250×250 px. 40× objective, oil immersion. Bone marrow smear:
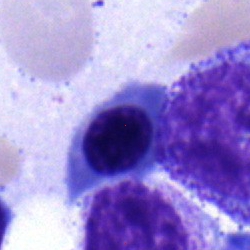

Specimen: bone marrow aspirate smear.
Cell: nucleated red blood cell.